Brightfield, 100× oil-immersion objective. Peripheral blood film:
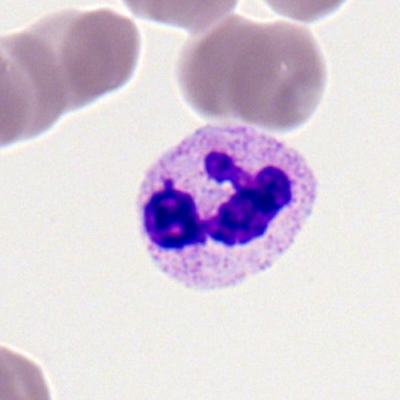 Classification = neutrophil (segmented).